Cropped around one cell. Bone marrow aspirate smear: 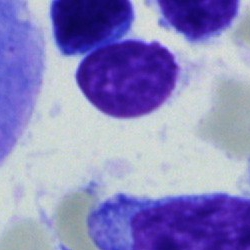

This is a lymphocyte.